Bone marrow smear: 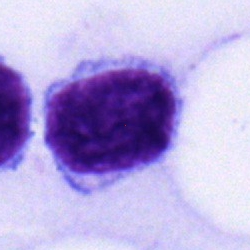This is a lymphocyte.